Bone marrow aspirate smear
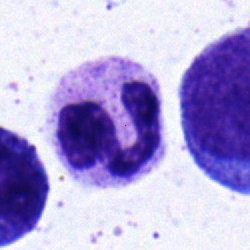

Specimen: bone marrow smear.
Morphological class: polymorphonuclear neutrophil.
Lineage: myeloid.